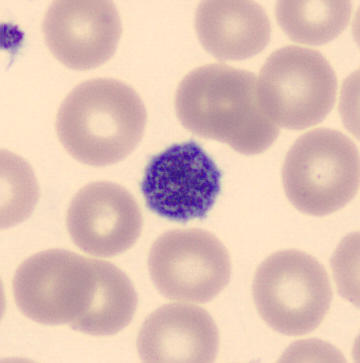 Showing a platelet.

360×363. Peripheral blood smear.